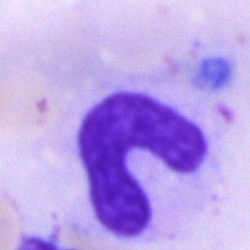A neutrophil (band).